Bone marrow aspirate smear.
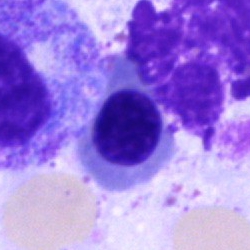 This is a normoblast.